Bone marrow smear:
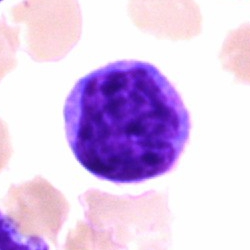

Impression → lymphocyte.